Bone marrow smear:
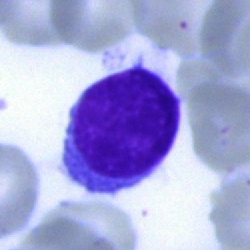 Q: Which cell type is shown here?
A: Lymphocyte.